Peripheral blood film · 400×400
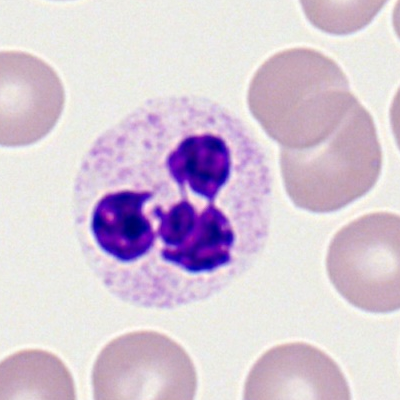Specimen: peripheral blood film.
Cell type: polymorphonuclear neutrophil.